Bone marrow aspirate smear.
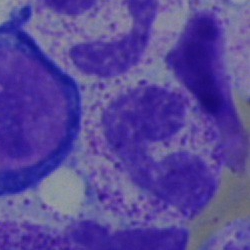Classification — band-form neutrophil.